Bone marrow smear
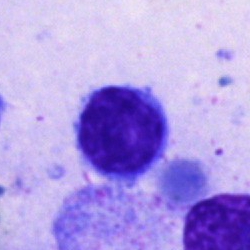 A lymphocyte.